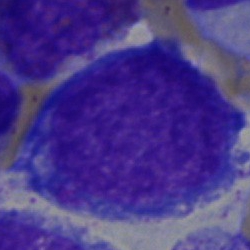

Morphological class = proerythroblast.